Bone marrow aspirate smear:
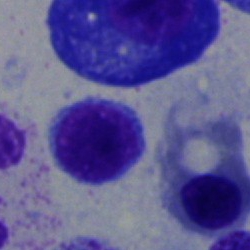

Q: What type of cell is this?
A: A lymphocyte.